M8 digital microscope (Precipoint), 100× oil immersion. Peripheral blood smear.
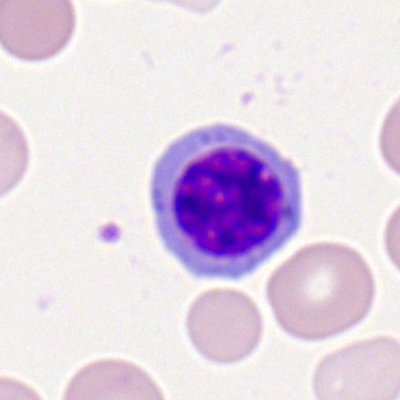 Cell type: nucleated red cell.